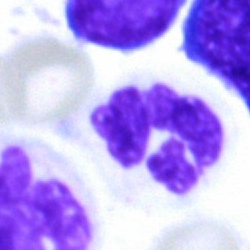
Q: Which cell type is shown here?
A: A polymorphonuclear neutrophil.